Peripheral blood smear. 400 by 400 pixels
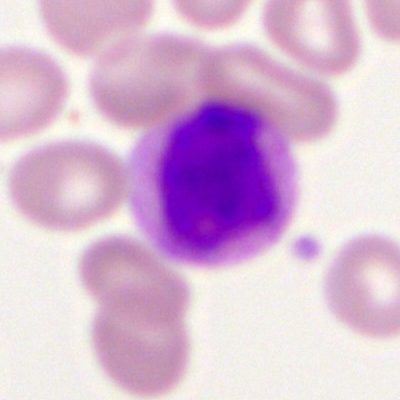

A basophilic granulocyte.